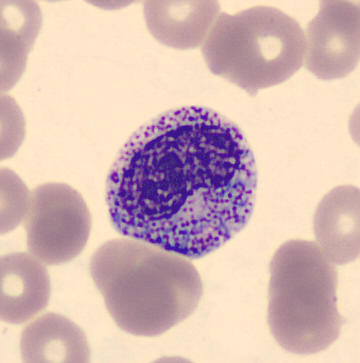Peripheral blood film.

Morphology — metamyelocyte.